Bone marrow aspirate smear
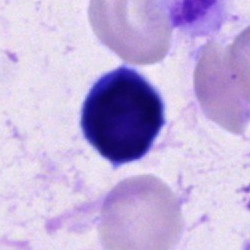

The morphological class is unidentifiable cell.